Bone marrow aspirate smear; Pappenheim-stained:
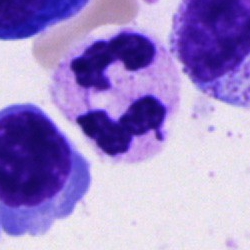
Q: What is the morphological classification of this cell?
A: A polymorphonuclear neutrophil.